Bone marrow smear. Brightfield, 40× oil-immersion objective
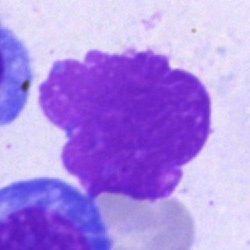 Q: What is shown here?
A: An artefact.